Bone marrow smear. May-Grünwald-Giemsa stain:
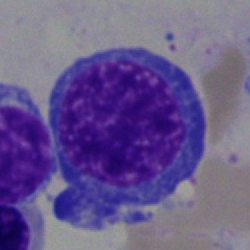
Showing a normoblast.